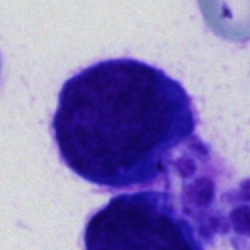
Impression — unidentifiable cell.